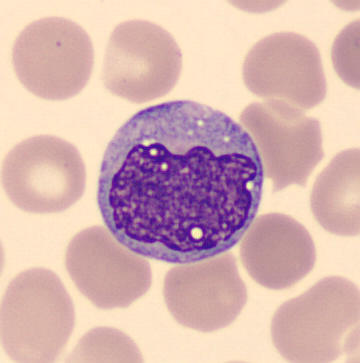
Acquisition: Peripheral blood film.
Cell type — monocyte.